Bone marrow aspirate smear:
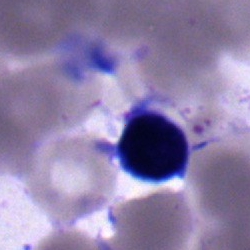 Specimen: bone marrow aspirate smear.
Cell: lymphocyte.
Lineage: lymphoid.